Bone marrow smear:
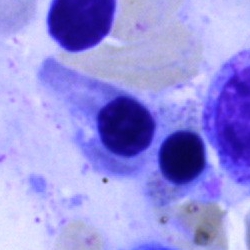

Q: What cell is this?
A: It is a normoblast.